Bone marrow aspirate smear:
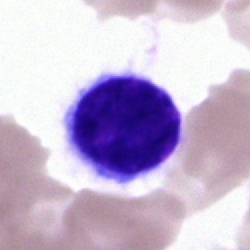
A lymphocyte.